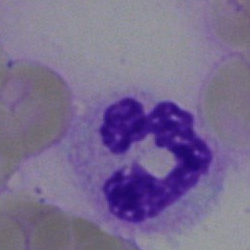The classification is neutrophil (segmented).